40× objective, oil immersion. Bone marrow smear: 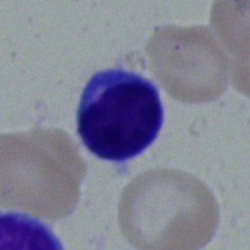 Specimen: bone marrow smear.
Classification: lymphocyte.
Lineage: lymphoid.